250×250 px. Bone marrow smear. May-Grünwald-Giemsa stain — 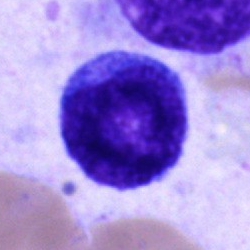Showing a blast cell.